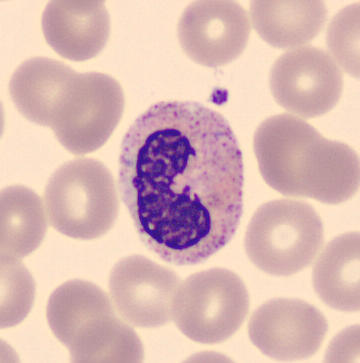

Q: What is the morphological classification of this cell?
A: This is a band neutrophil.